Bone marrow smear. 40× oil immersion. Single-cell crop.
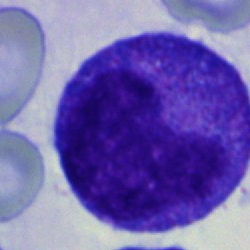
A promyelocyte.